Bone marrow aspirate smear.
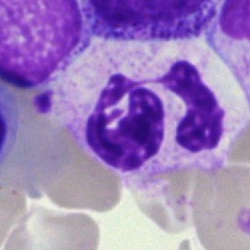
Impression → polymorphonuclear neutrophil.